Bone marrow smear · cell of interest centered in the field — 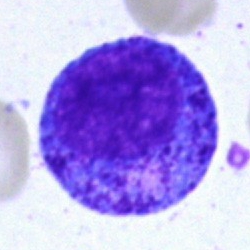 Morphology consistent with a progranulocyte.